Peripheral blood smear. Image size 400×400. Cropped around one cell.
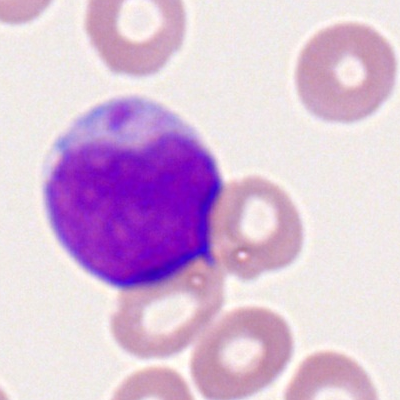{"cell_type": "lymphocyte"}